Peripheral blood film; 400×400 px; cell of interest centered in the field.
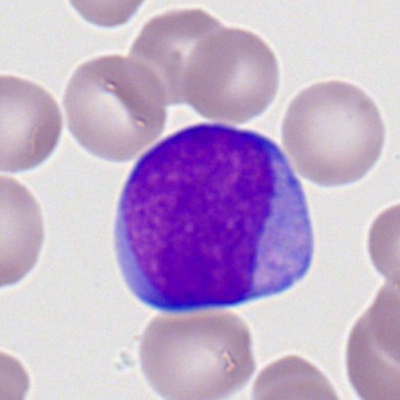
Morphology — myeloid blast.